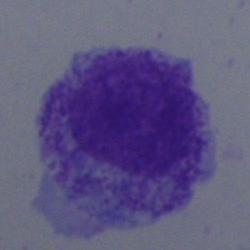 Cell at the center identified as a myelocyte.